40× oil immersion; bone marrow smear; May-Grünwald-Giemsa/Pappenheim stain: 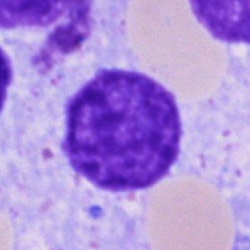 Impression — artifact.